Peripheral blood film — 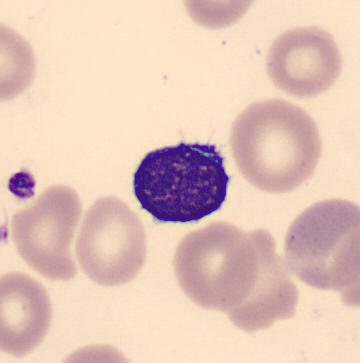
Q: What type of cell is this?
A: This is a lymphocyte.